Bone marrow aspirate smear
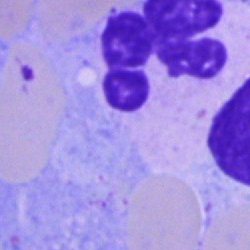

Q: What is the morphological classification of this cell?
A: Polymorphonuclear neutrophil.